Bone marrow aspirate smear
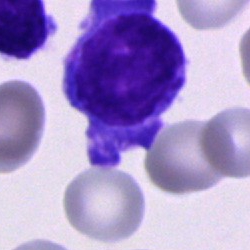 Q: What is shown here?
A: Blast.